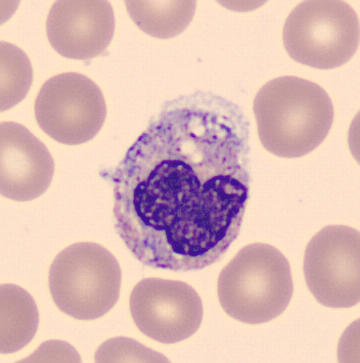Cell type: band-form neutrophil.